Bone marrow aspirate smear.
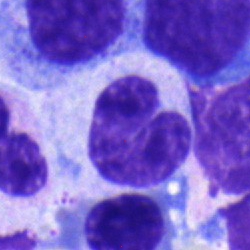 Specimen: bone marrow aspirate smear.
Morphological class: band neutrophil.